Bone marrow smear:
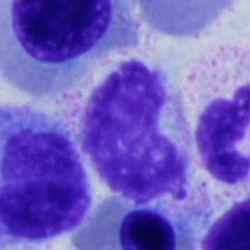Specimen: bone marrow smear.
Cell type: metamyelocyte.
Lineage: myeloid.